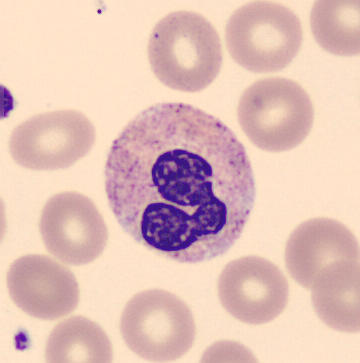From a peripheral blood smear: a band-form neutrophil.